Bone marrow aspirate smear: 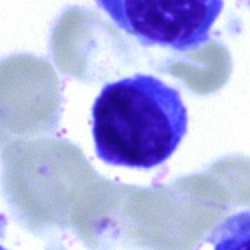
Specimen: bone marrow aspirate smear.
Morphological class: lymphocyte.
Lineage: lymphoid.